Bone marrow smear · cell of interest centered in the field.
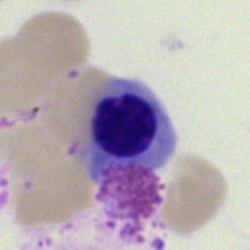

Morphology → nucleated red cell.